250×250. Bone marrow smear.
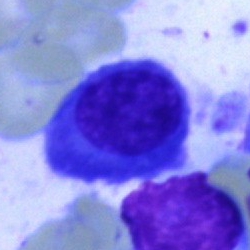
Q: What type of cell is this?
A: This is a plasma cell.